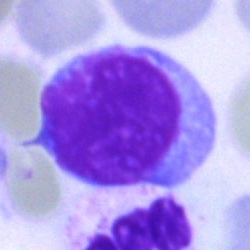
Q: Identify the cell.
A: A lymphocyte.